Peripheral blood film:
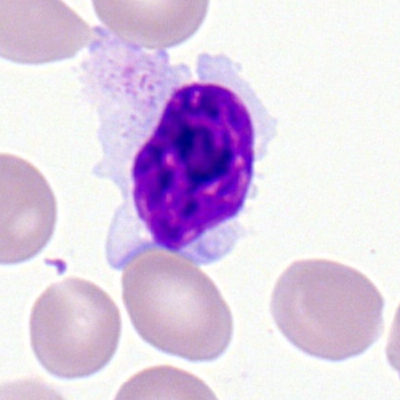 {"cell_type": "lymphocyte", "lineage": "lymphoid"}